250 by 250 pixels · bone marrow smear.
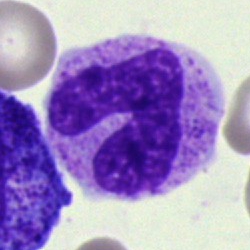 Showing a stab cell.